Bone marrow aspirate smear.
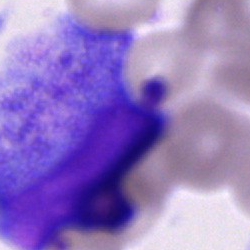

Morphology consistent with a progranulocyte.